Cell of interest centered in the field · 250 by 250 pixels · bone marrow aspirate smear — 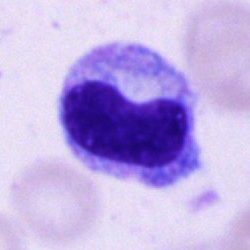

Metamyelocyte.